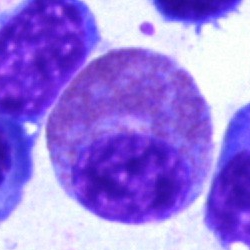 Showing an eosinophil.